Bone marrow smear · 250×250 · single-cell crop: 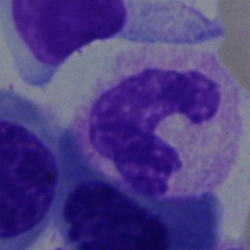
The cell shown is a polymorphonuclear neutrophil.